Bone marrow smear; image size 250×250 — 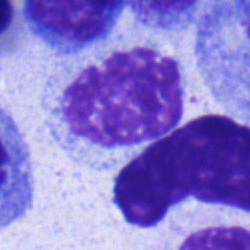 Q: What cell is this?
A: This is a myelocyte.